May-Grünwald-Giemsa stain; bone marrow smear
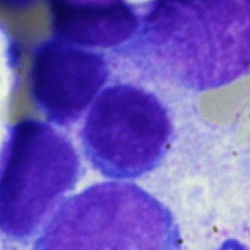

Specimen: bone marrow smear.
Cell type: neutrophil (segmented).
Lineage: myeloid.